40× objective, oil immersion. Bone marrow aspirate smear. May-Grünwald-Giemsa stain:
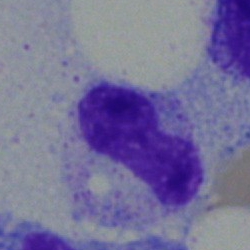

Cell type — metamyelocyte.